Bone marrow smear; 250×250 px
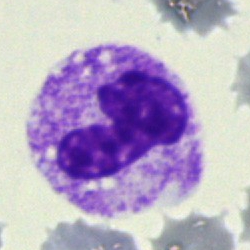The cell type is stab cell.